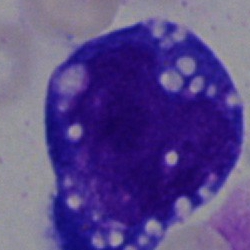

The classification is blast.